Bone marrow smear · 250×250:
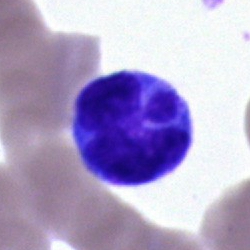

Impression — lymphocyte.